Cell of interest centered in the field; peripheral blood smear.
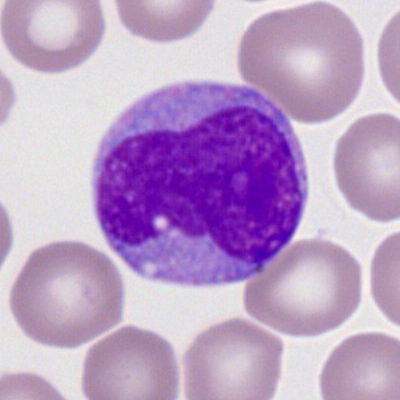
Cell type — monocyte.